Bone marrow aspirate smear: 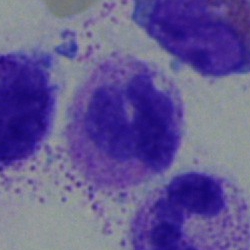
Cell = polymorphonuclear neutrophil.